Image size 250×250; bone marrow aspirate smear: 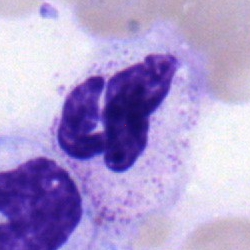The classification is neutrophil (segmented).